Bone marrow smear — 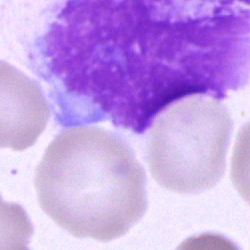
The cell shown is an artifact.